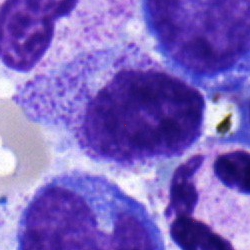

Q: What is the morphological classification of this cell?
A: This is a myelocyte.